Bone marrow smear. 250×250:
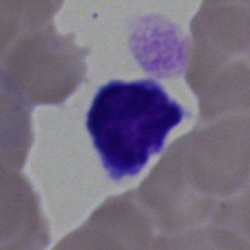 Cell at the center identified as a lymphocyte.